May-Grünwald-Giemsa stain. Bone marrow smear: 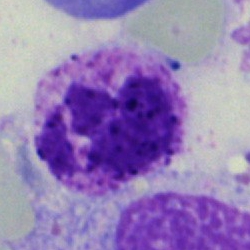

Specimen: bone marrow smear.
Classification: basophil.